Bone marrow aspirate smear
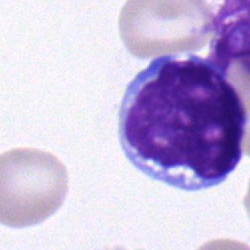
{"cell_type": "lymphocyte", "lineage": "lymphoid"}